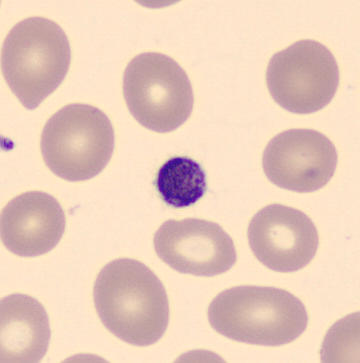Identified as a platelet. Peripheral blood film · imaged on a CellaVision DM96 analyser.